Cropped around one cell · bone marrow smear · Pappenheim-stained:
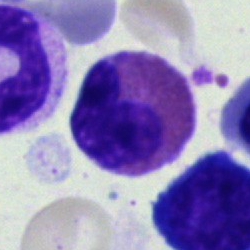
Q: Identify the cell.
A: This is an eosinophil.